Image size 250×250 · field centered on one cell · bone marrow smear:
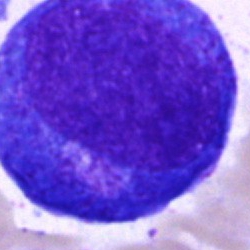Showing a progranulocyte.